250×250 px · bone marrow smear — 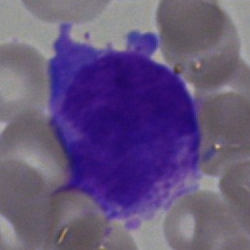
Specimen: bone marrow aspirate smear.
Cell type: blast.